Bone marrow smear.
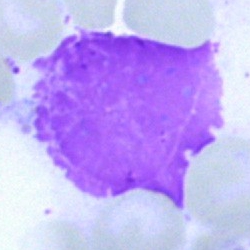Morphology consistent with an artefact.